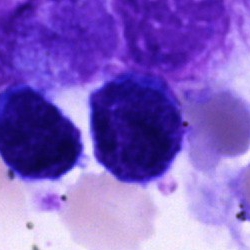Single-cell crop from a bone marrow smear: unidentifiable cell.